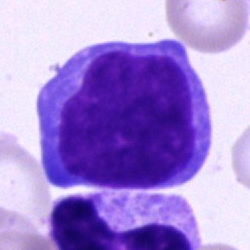The cell is blast cell.